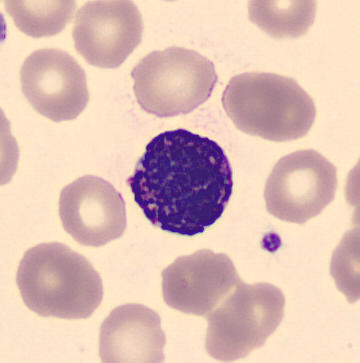
Q: Which cell type is shown here?
A: It is a basophilic granulocyte.
Image: Peripheral blood film. Image size 360×363.